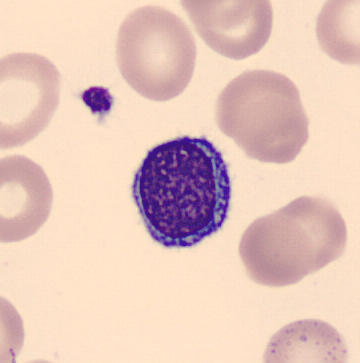
Image: Peripheral blood film; cropped around one cell. This is a lymphocyte.